Bone marrow aspirate smear; cropped around one cell
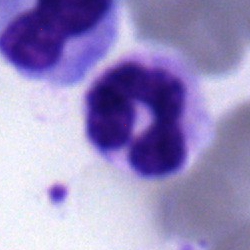A neutrophil (segmented).